Bone marrow smear · 40× objective, oil immersion — 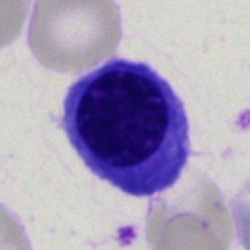 Q: What type of cell is this?
A: Nucleated red cell.